Bone marrow aspirate smear:
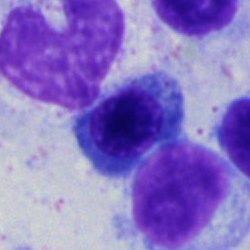Morphology consistent with a nucleated red blood cell.